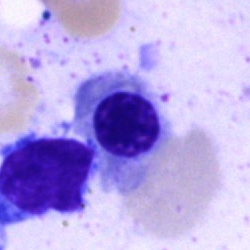Nucleated red blood cell.